Peripheral blood smear · Romanowsky stain.
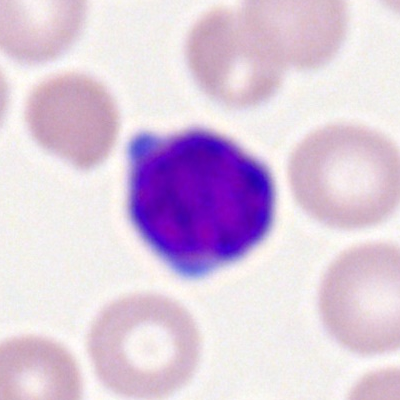

A lymphocyte.